Bone marrow smear — 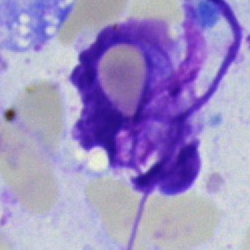

Cell: artefact.